Bone marrow smear — 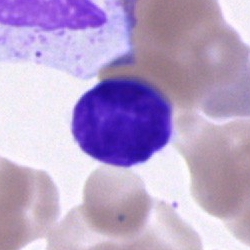
Classification = lymphocyte.